Single-cell crop · bone marrow smear — 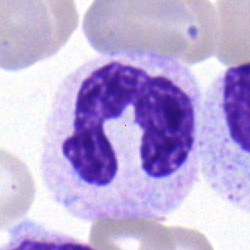
Q: Which cell type is shown here?
A: This is a polymorphonuclear neutrophil.